Bone marrow smear: 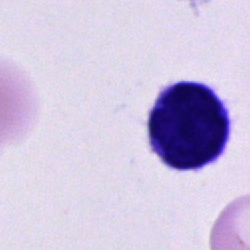 Showing an unidentifiable cell.